Bone marrow aspirate smear; brightfield microscopy, 40× oil immersion
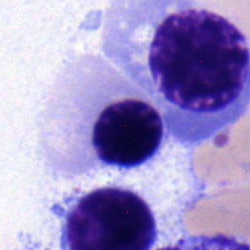

Morphology consistent with a nucleated red cell.